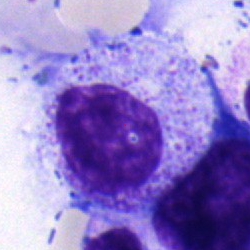
Specimen: bone marrow smear.
Classification: myelocyte.